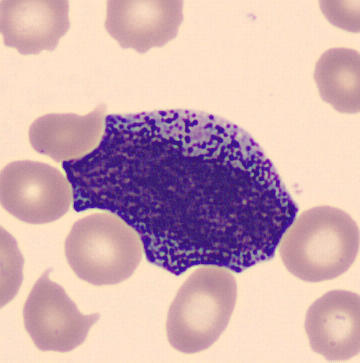
Preparation: 360 by 363 pixels; CellaVision DM96; peripheral blood smear. Q: What is the morphological classification of this cell?
A: It is a progranulocyte.